Bone marrow aspirate smear. Pappenheim-stained. 40× objective, oil immersion: 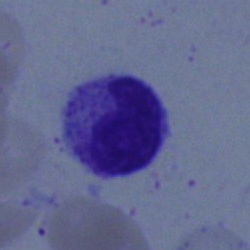 Cell = metamyelocyte.